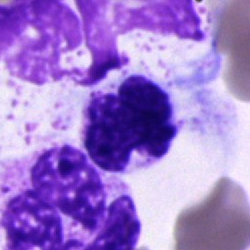 The classification is segmented neutrophil.